40× oil immersion; 250×250 px; bone marrow smear: 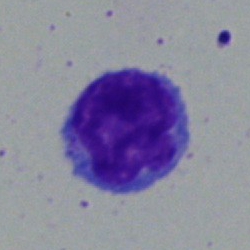Showing a lymphocyte.